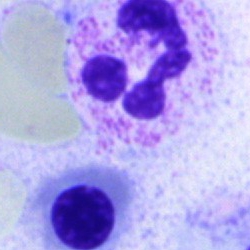

{"cell_type": "polymorphonuclear neutrophil"}